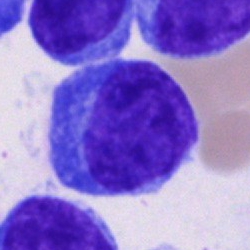
Cell — plasma cell.